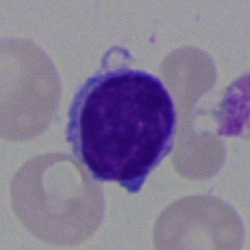

Q: What is the morphological classification of this cell?
A: This is a lymphocyte.